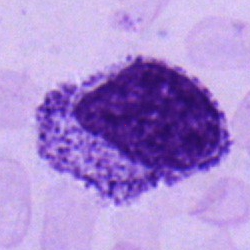

Showing a myelocyte.